250×250 · bone marrow aspirate smear: 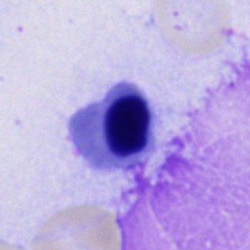

Morphology consistent with a normoblast.